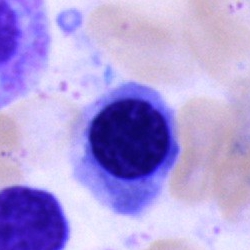 A nucleated red cell on a bone marrow smear.